Bone marrow aspirate smear; brightfield microscopy, 40× oil immersion; May-Grünwald-Giemsa/Pappenheim stain
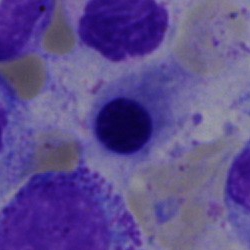 Q: What cell is this?
A: This is a nucleated red blood cell.